Bone marrow aspirate smear: 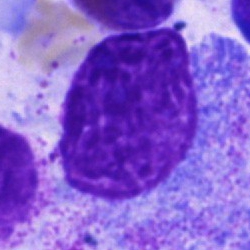Q: What type of cell is this?
A: Progranulocyte.